Peripheral blood film:
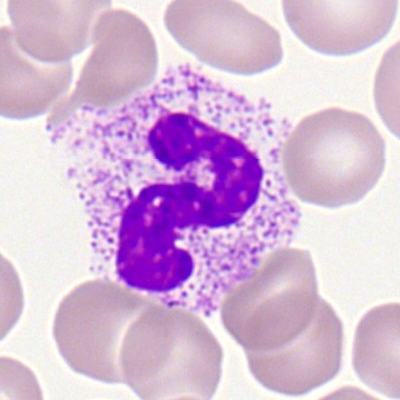 Classification = band-form neutrophil.